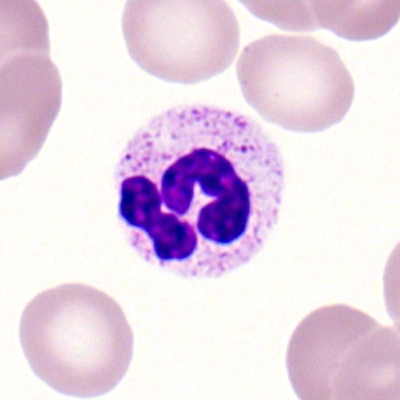

Morphology consistent with a neutrophil (segmented).